Bone marrow aspirate smear · image size 250×250
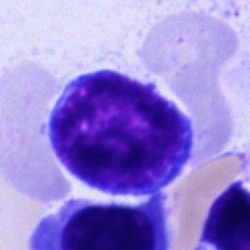

Specimen: bone marrow smear.
Classification: lymphocyte.
Lineage: lymphoid.